250×250 px; bone marrow smear: 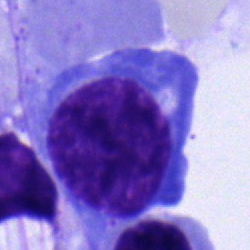

This is an erythroblast.